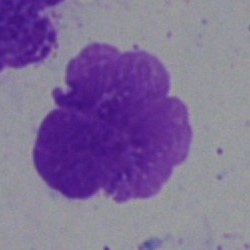
An artefact.